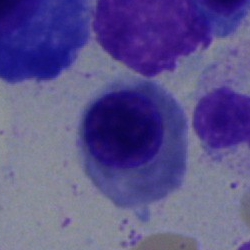
{"cell_type": "normoblast", "lineage": "erythroid"}